Bone marrow aspirate smear.
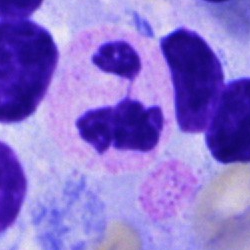Morphology → neutrophil (segmented).